Bone marrow smear: 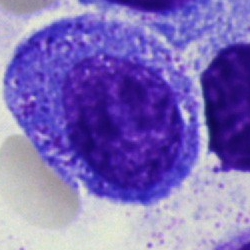Morphological class: progranulocyte.